Cell of interest centered in the field; bone marrow aspirate smear — 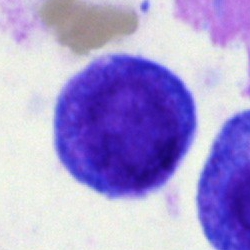

Morphological class = promyelocyte.